Bone marrow aspirate smear.
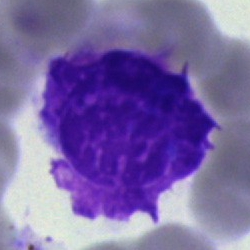 This is an artifact.